Bone marrow aspirate smear:
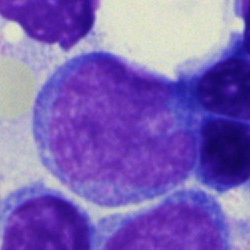Impression → blast.